Bone marrow aspirate smear
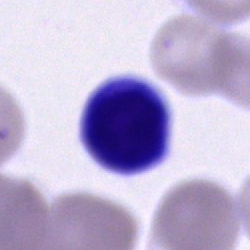Morphological class: lymphocyte.